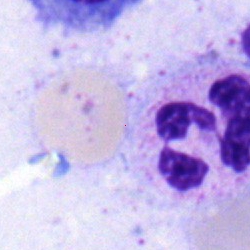

Morphological class = neutrophil (segmented).